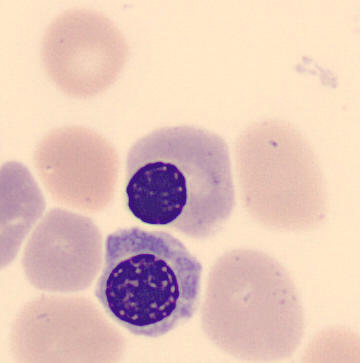
Preparation: Peripheral blood smear. Field centered on one cell. CellaVision DM96 digital cell image.
Impression — nucleated red cell.